250×250 px · bone marrow aspirate smear
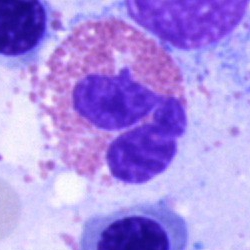The morphological class is eosinophilic granulocyte.